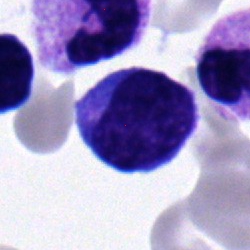Classification = blast.